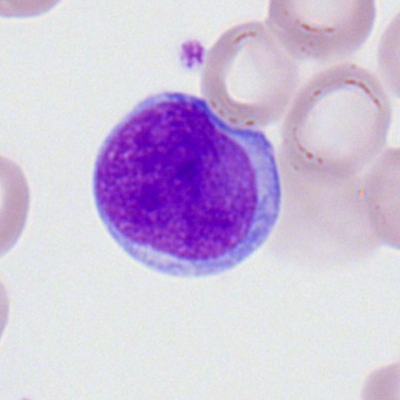Morphology consistent with a myeloid blast.